Brightfield microscopy, 40× oil immersion. Bone marrow aspirate smear:
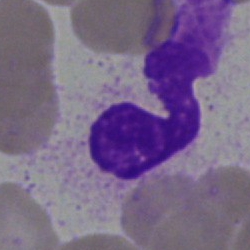

This is an artifact.